Bone marrow smear. May-Grünwald-Giemsa/Pappenheim stain. 250×250 — 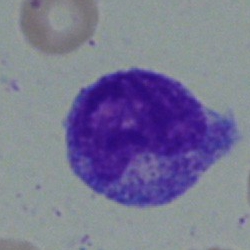
Cell type — myelocyte.